Bone marrow smear — 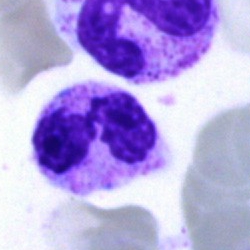Cell = neutrophil (segmented).